Bone marrow aspirate smear. Image size 250×250 — 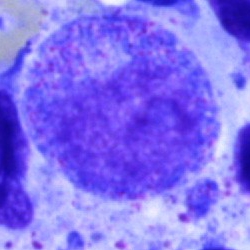Classification — progranulocyte.